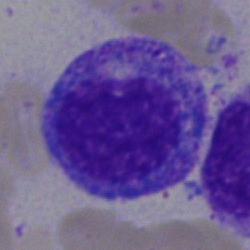A promyelocyte on a bone marrow smear.